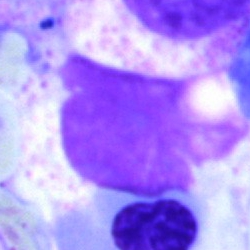

This is an artefact.